Bone marrow smear:
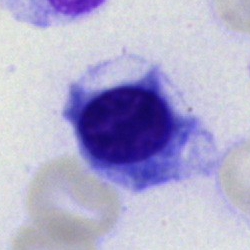 Classification = erythroblast.